Bone marrow aspirate smear; May-Grünwald-Giemsa/Pappenheim stain
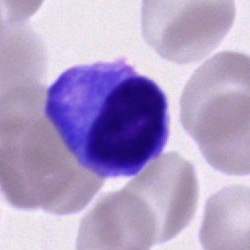
Classification = plasmacyte.